Bone marrow aspirate smear — 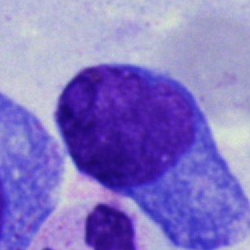

Impression — blast.